Image size 250×250; single-cell crop; bone marrow aspirate smear — 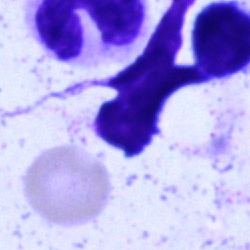
An artefact.